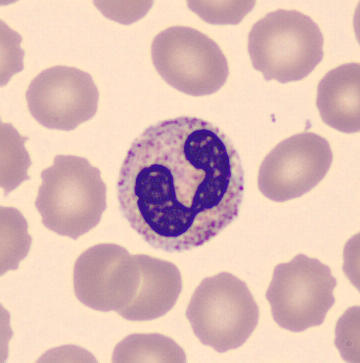

Image: Imaged on a CellaVision DM96 analyser · peripheral blood film.
{"cell_type": "neutrophil (segmented)", "lineage": "myeloid"}